Bone marrow aspirate smear; field centered on one cell; MGG-stained
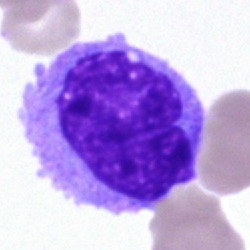 Q: Which cell type is shown here?
A: A monocyte.